40× oil immersion · bone marrow smear.
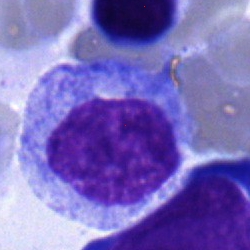

Morphological class: myelocyte.